Bone marrow aspirate smear.
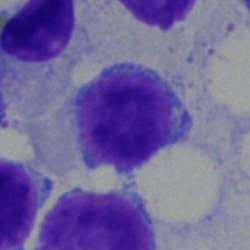
{"cell_type": "lymphocyte", "lineage": "lymphoid"}